Bone marrow smear
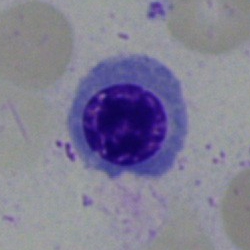{"cell_type": "nucleated red cell"}